Cropped around one cell. Bone marrow smear
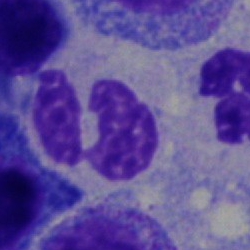

Cell at the center identified as a segmented neutrophil.